40× objective, oil immersion; Pappenheim-stained; bone marrow aspirate smear
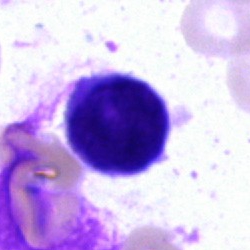
Classification — blast cell.